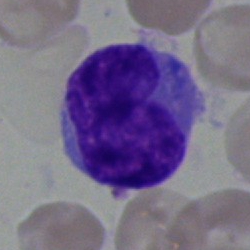

Q: Identify the cell.
A: Monocyte.